Bone marrow aspirate smear: 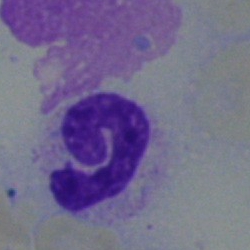
Specimen: bone marrow smear.
Cell type: neutrophil (segmented).